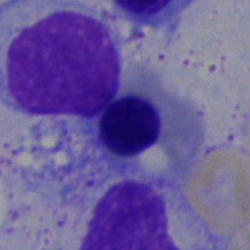 Cell: nucleated red blood cell.